Bone marrow smear
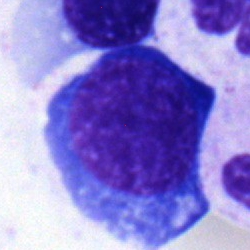

This is a proerythroblast.